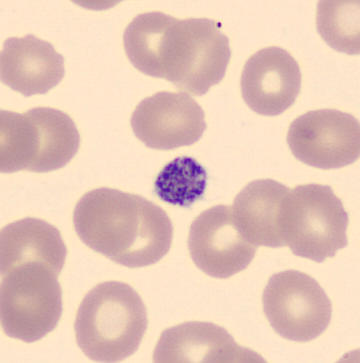 Morphology consistent with a thrombocyte. Peripheral blood film; CellaVision DM96 digital cell image.